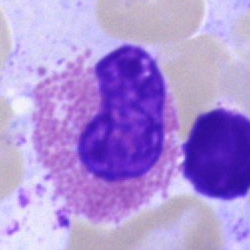 Q: Which cell type is shown here?
A: This is an eosinophil.